Image size 400×400 · cell of interest centered in the field · peripheral blood smear: 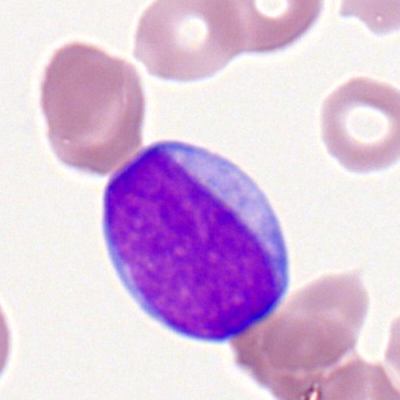
Q: Identify the cell.
A: A myeloblast.